Bone marrow smear — 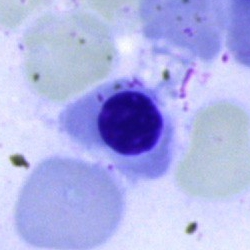This is a normoblast.